Brightfield, 40× oil-immersion objective · bone marrow smear:
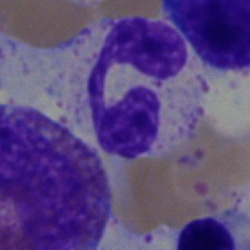Morphological class: polymorphonuclear neutrophil.